Bone marrow aspirate smear: 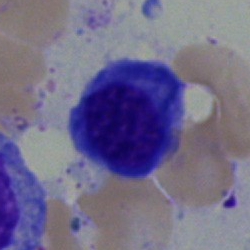

Showing a plasma cell.